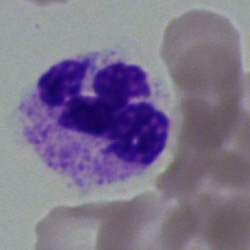 Specimen: bone marrow aspirate smear.
Cell: segmented neutrophil.